Bone marrow smear.
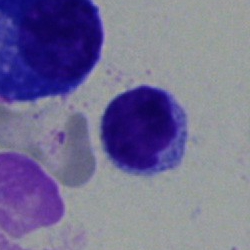

The morphological class is lymphocyte.